May-Grünwald-Giemsa stain; bone marrow aspirate smear: 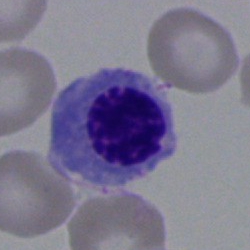 {"cell_type": "nucleated red cell"}